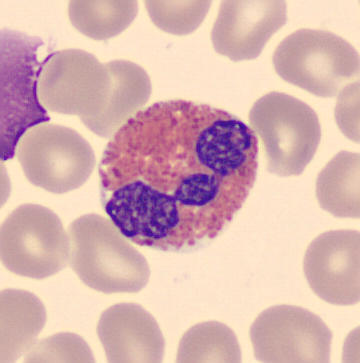 The cell is eosinophilic granulocyte.